Bone marrow smear · 250 by 250 pixels:
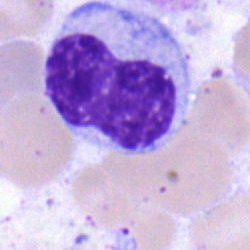 Classification — metamyelocyte.